Bone marrow smear.
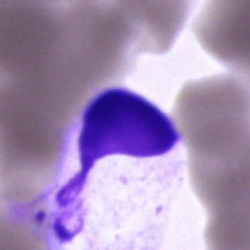 Impression — unidentifiable cell.